Bone marrow smear:
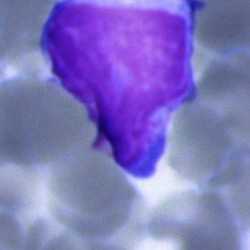Q: What type of cell is this?
A: Immature lymphocyte.